Bone marrow smear
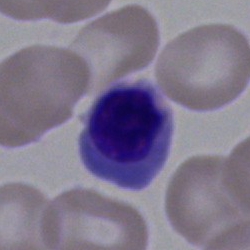
Q: What is shown here?
A: This is a normoblast.